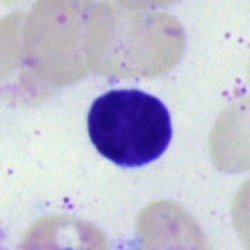
{"cell_type": "lymphocyte", "lineage": "lymphoid"}